250 by 250 pixels · bone marrow aspirate smear · cropped around one cell — 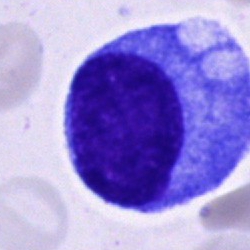An unidentifiable cell.